Bone marrow aspirate smear.
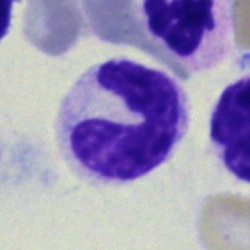

The classification is band neutrophil.